Bone marrow aspirate smear:
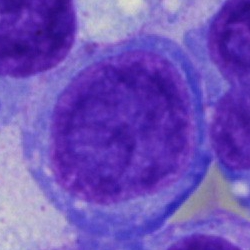Q: What is shown here?
A: Plasmacyte.